Bone marrow smear:
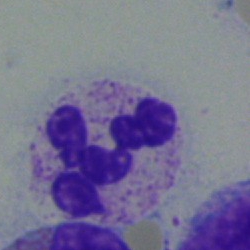
Specimen: bone marrow smear.
Morphological class: polymorphonuclear neutrophil.
Lineage: myeloid.